40× objective, oil immersion. Single-cell crop. Bone marrow aspirate smear: 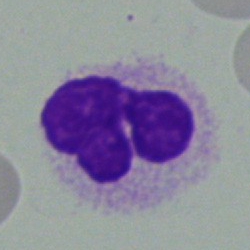 A polymorphonuclear neutrophil.